Image size 250×250 · bone marrow aspirate smear · Pappenheim-stained:
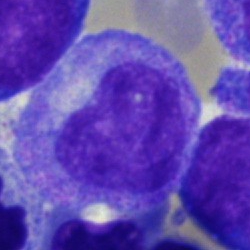A progranulocyte.